100× oil immersion, 14.14 px/µm; peripheral blood smear; cell of interest centered in the field:
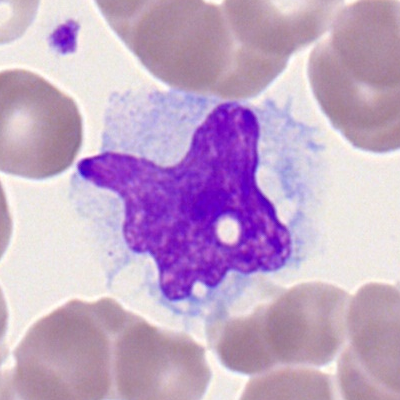 A monocyte.